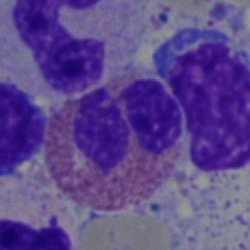 Morphological class: eosinophil.